Field centered on one cell; peripheral blood film
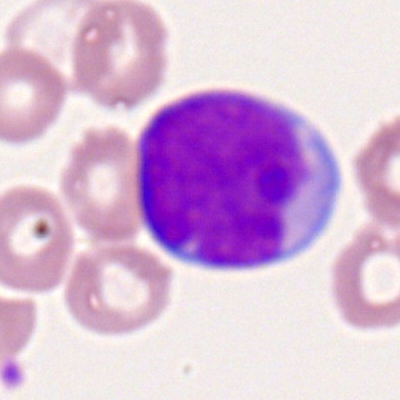 The cell shown is a myeloid blast.